Bone marrow smear: 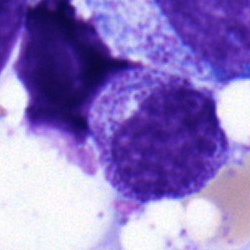Q: Which cell type is shown here?
A: A myelocyte.